Bone marrow aspirate smear; 250×250.
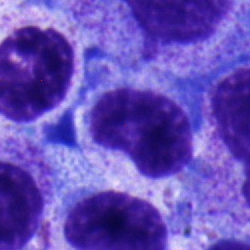

Morphology consistent with a metamyelocyte.